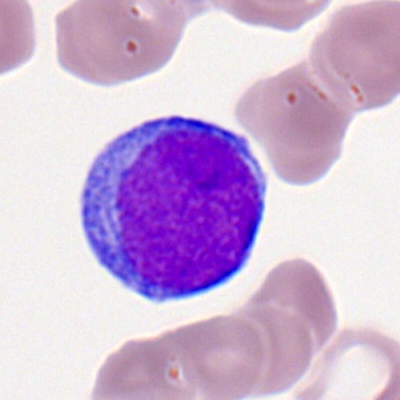 Cell at the center identified as a myeloid blast.